Bone marrow aspirate smear. 250×250. Field centered on one cell:
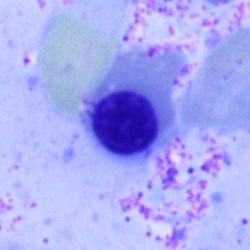This is an erythroblast.